Bone marrow smear
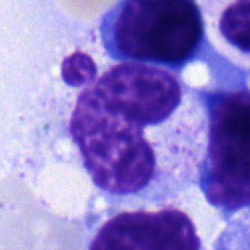The cell shown is a neutrophil (band).